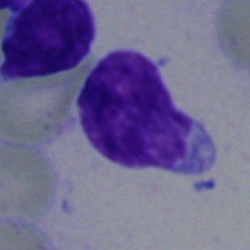

{"cell_type": "blast cell"}